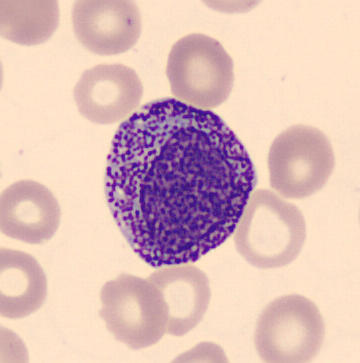

Image: Field centered on one cell · peripheral blood smear. Identified as a promyelocyte.